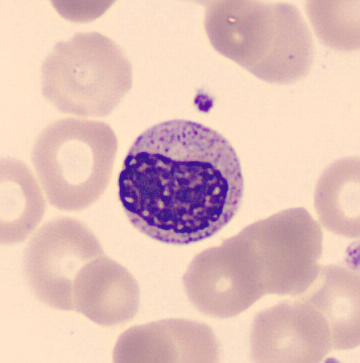Identified as a metamyelocyte.
Image: Peripheral blood film. MGG stain.